Bone marrow aspirate smear
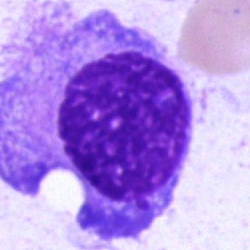

Classification — plasmacyte.